Bone marrow smear. 250×250 px. Brightfield, 40× oil-immersion objective
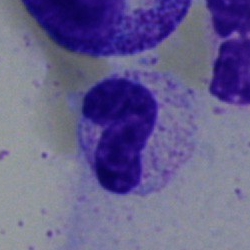
The cell type is neutrophil (band).